Cropped around one cell · bone marrow aspirate smear
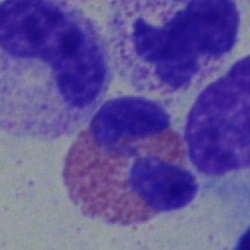 Morphology — eosinophil.